Peripheral blood smear; Romanowsky-type stain; cell of interest centered in the field
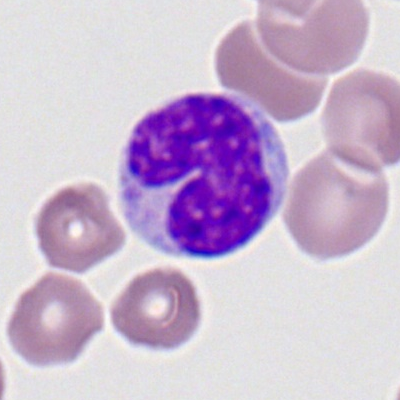The cell shown is a monocyte.